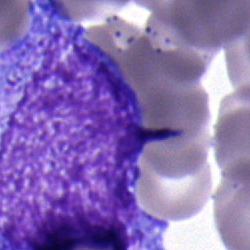

The cell type is progranulocyte.